Bone marrow smear — 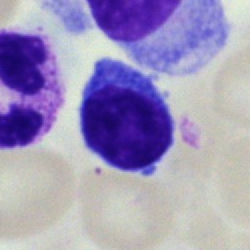

Classification = lymphocyte.